Bone marrow aspirate smear. MGG-stained: 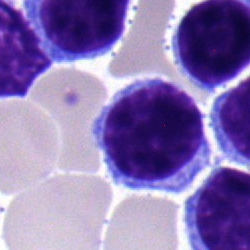Specimen: bone marrow aspirate smear.
Morphological class: lymphocyte.
Lineage: lymphoid.